Bone marrow aspirate smear:
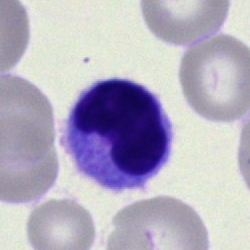
Classification — lymphocyte.